250×250 px · bone marrow smear.
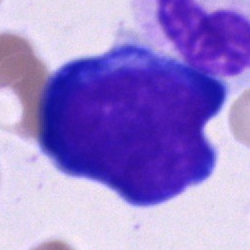Morphology consistent with a pronormoblast.